May-Grünwald-Giemsa stain · bone marrow smear.
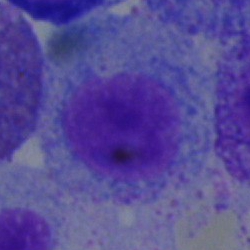
Showing a myelocyte.